Peripheral blood film:
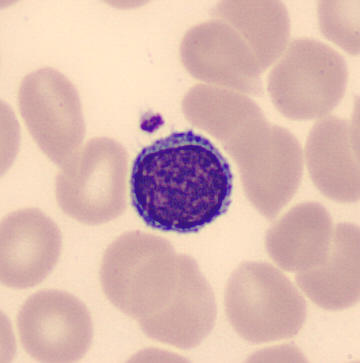
Q: What cell is this?
A: Lymphocyte.